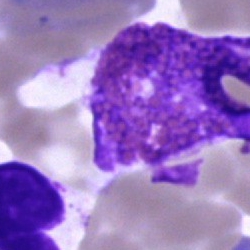Morphology consistent with an eosinophilic granulocyte.